Bone marrow smear — 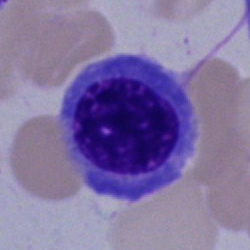
Nucleated red blood cell.